Brightfield microscopy, 40× oil immersion. 250×250 px. Bone marrow smear: 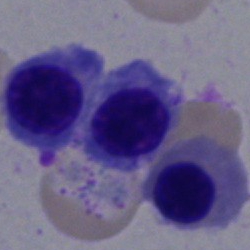

Specimen: bone marrow aspirate smear.
Morphological class: nucleated red blood cell.
Lineage: erythroid.